Bone marrow aspirate smear: 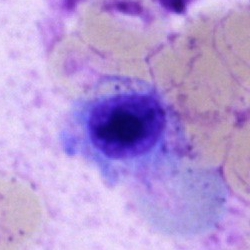

The cell is normoblast.